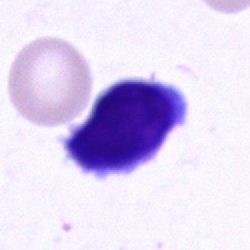 Lymphocyte.